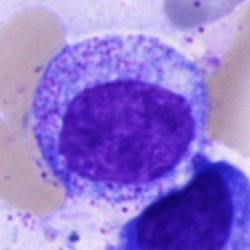

Single-cell crop from a bone marrow smear: promyelocyte.